MGG-stained · 250 by 250 pixels · bone marrow aspirate smear
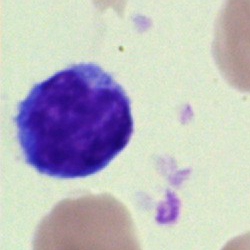
The cell shown is a lymphocyte.